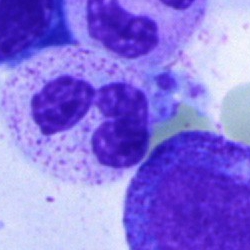Q: What cell is this?
A: This is a neutrophil (segmented).